Bone marrow smear — 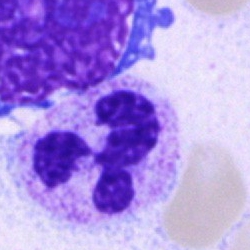
Impression → polymorphonuclear neutrophil.